Bone marrow smear
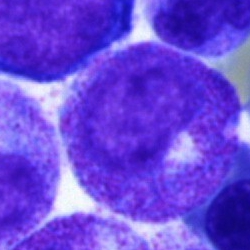 This is a promyelocyte.